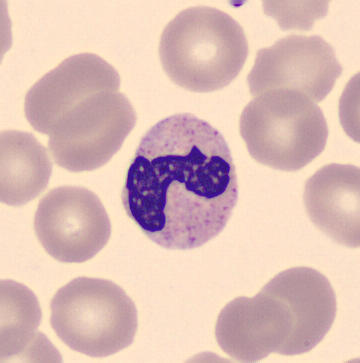
Specimen: peripheral blood smear.
Classification: band-form neutrophil.
Lineage: myeloid. Imaged on a CellaVision DM96 analyser.